Bone marrow smear
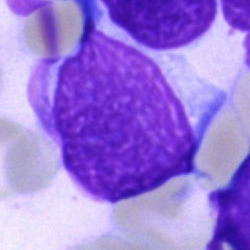

Cell type = blast.